Bone marrow smear:
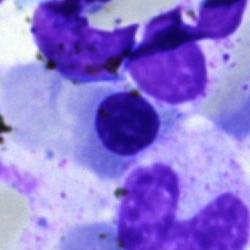Q: What type of cell is this?
A: This is a normoblast.